Bone marrow aspirate smear — 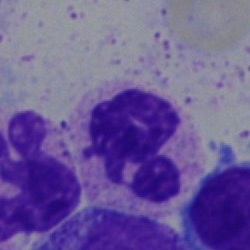 Q: What is the morphological classification of this cell?
A: Polymorphonuclear neutrophil.